Bone marrow smear
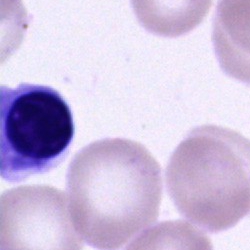 Q: What is the morphological classification of this cell?
A: Nucleated red cell.